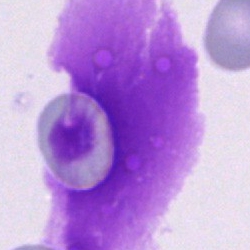
Impression — artifact.